Peripheral blood film
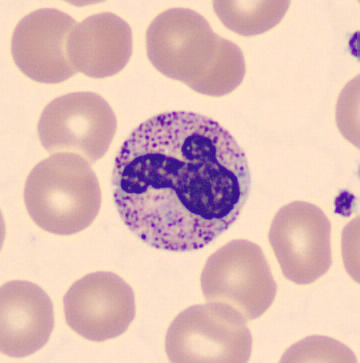 A stab cell.